Bone marrow aspirate smear
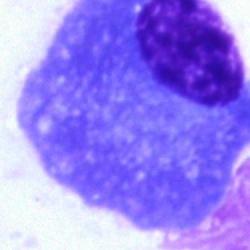Q: Which cell type is shown here?
A: Plasma cell.